40× objective, oil immersion. Bone marrow smear — 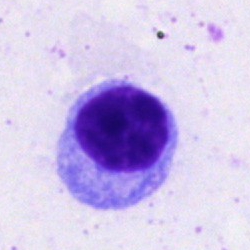
Showing a lymphocyte.